Bone marrow aspirate smear; MGG-stained; single-cell crop — 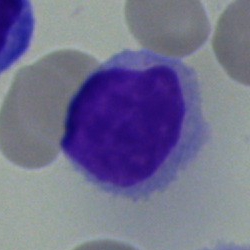
Impression → lymphocyte.